Bone marrow aspirate smear — 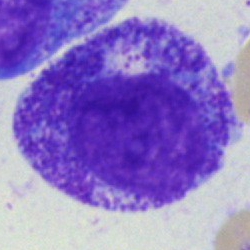

The cell shown is a myelocyte.